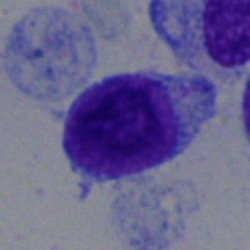

The cell is blast.